Bone marrow aspirate smear; 40× oil immersion:
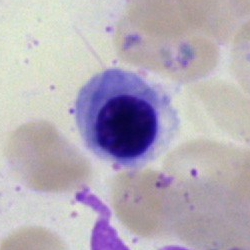

Cell at the center identified as a normoblast.